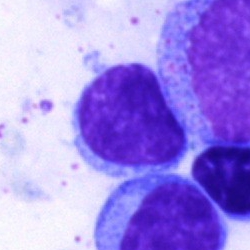
Specimen: bone marrow aspirate smear.
Cell type: lymphocyte.
Lineage: lymphoid.